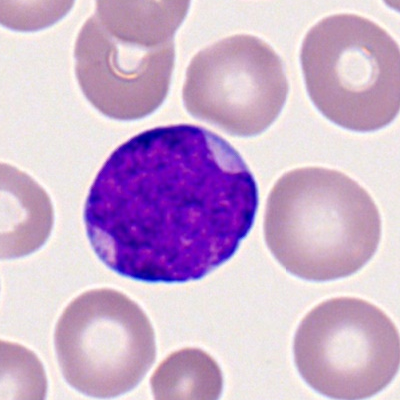
Impression — myeloblast.